Peripheral blood smear — 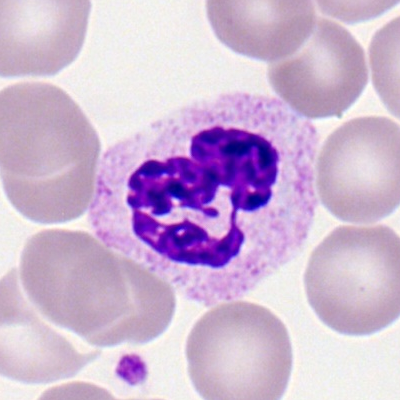

Q: Which cell type is shown here?
A: A neutrophil (segmented).